Image size 250×250; MGG-stained; bone marrow aspirate smear:
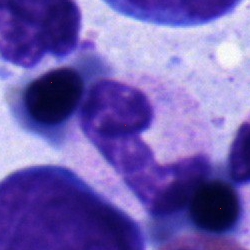The cell type is band neutrophil.